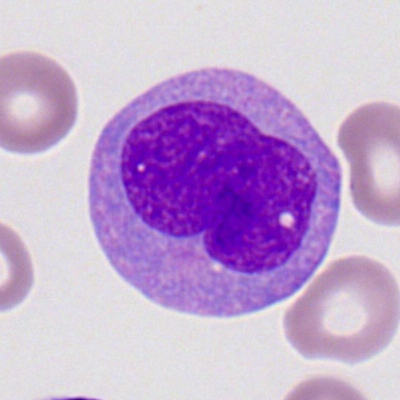
The cell type is myeloblast.